Bone marrow aspirate smear; 40× objective, oil immersion:
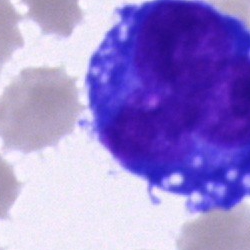Specimen: bone marrow smear.
Morphological class: blast.